Cropped around one cell. Bone marrow smear
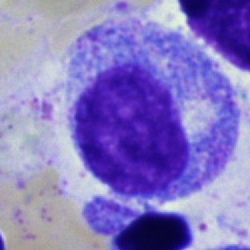

The cell shown is a progranulocyte.